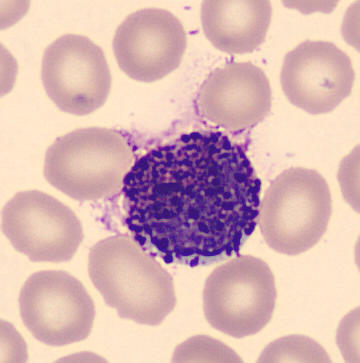
Preparation: Peripheral blood smear · cropped around one cell · imaged on a CellaVision DM96 analyser.

Basophilic granulocyte.